Bone marrow smear.
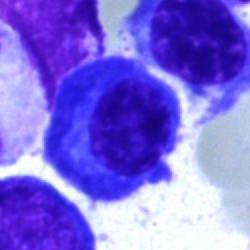 Cell type: plasmacyte.